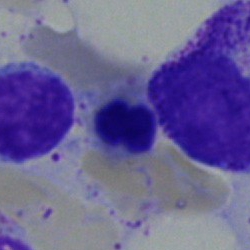 Morphology consistent with a nucleated red cell.